Bone marrow smear; 250×250:
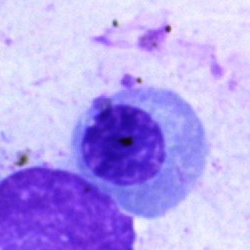
Specimen: bone marrow smear.
Cell: erythroblast.
Lineage: erythroid.